Bone marrow smear. 250×250 — 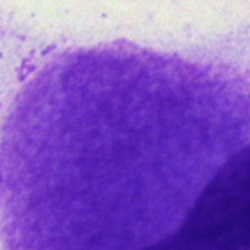
{"cell_type": "artefact"}